Bone marrow smear
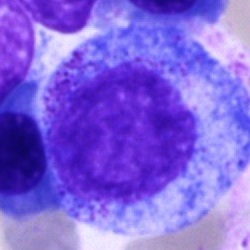

Promyelocyte.